Bone marrow smear — 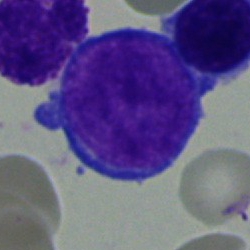
Morphology consistent with a proerythroblast.